Cell of interest centered in the field; bone marrow aspirate smear:
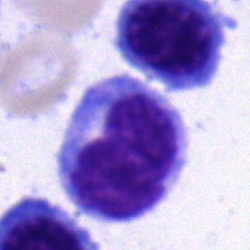Q: Identify the cell.
A: This is a monocyte.